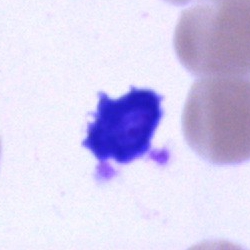 The cell is artefact.